Bone marrow smear — 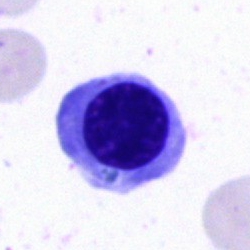Q: What type of cell is this?
A: This is a normoblast.